Bone marrow aspirate smear
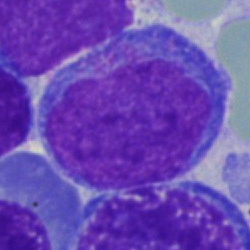

Specimen: bone marrow aspirate smear.
Morphological class: blast.